Single-cell crop; bone marrow aspirate smear.
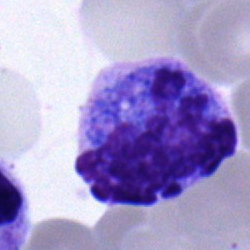

Specimen: bone marrow smear.
Classification: monocyte.
Lineage: myeloid.